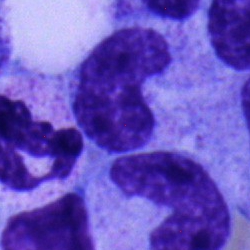{"cell_type": "stab cell", "lineage": "myeloid"}